Cell of interest centered in the field. Bone marrow aspirate smear. 40× objective, oil immersion
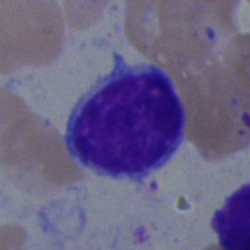

Q: Identify the cell.
A: It is a lymphocyte.